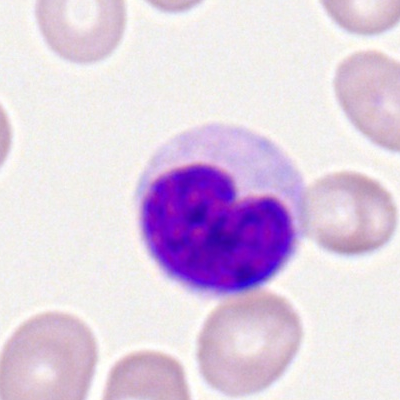Q: What type of cell is this?
A: This is a typical lymphocyte.